Bone marrow smear · 250×250 px
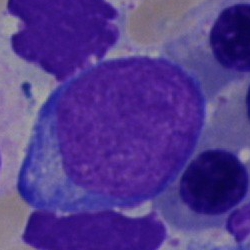

Morphology consistent with a blast cell.